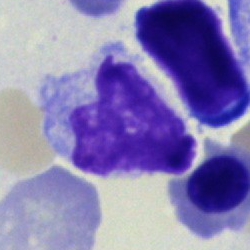

Impression — unidentifiable cell.